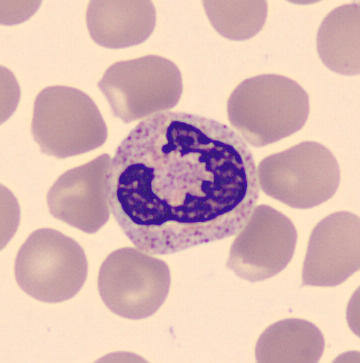 Cell — polymorphonuclear neutrophil.
Image: Peripheral blood film.